Bone marrow smear
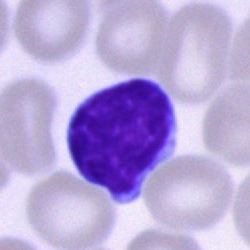

Q: What cell is this?
A: This is a lymphocyte.